Bone marrow smear; 40× objective, oil immersion.
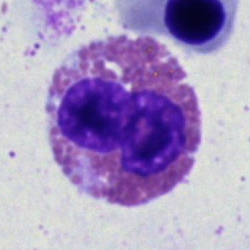

The cell shown is an eosinophil.